Bone marrow aspirate smear
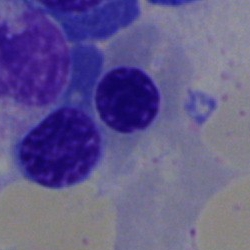

Cell at the center identified as a normoblast.